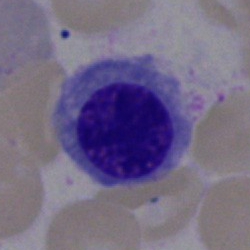
The cell shown is a normoblast.